Bone marrow aspirate smear — 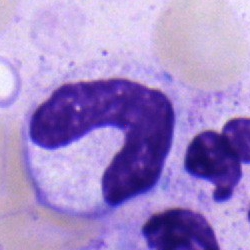

Cell: band-form neutrophil.